Image size 250×250 · bone marrow aspirate smear.
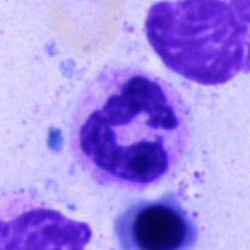Morphological class: polymorphonuclear neutrophil.